Bone marrow aspirate smear.
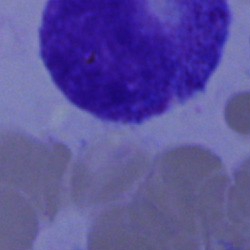

Morphological class: promyelocyte.